Bone marrow aspirate smear.
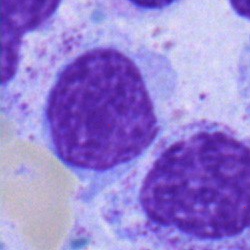
Impression → myelocyte.